Bone marrow aspirate smear — 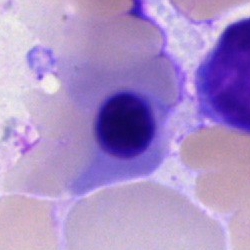
Morphology consistent with an erythroblast.